Bone marrow smear
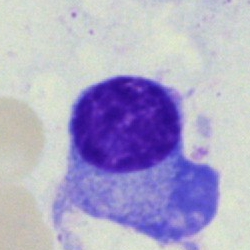

Cell — plasma cell.